Bone marrow aspirate smear
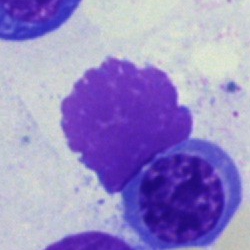Artefact.